Bone marrow aspirate smear — 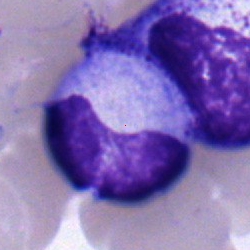
A band neutrophil.